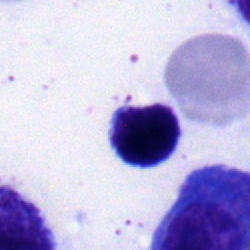Morphology — lymphocyte.